Bone marrow smear:
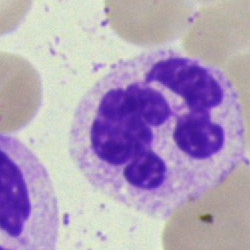
Q: Which cell type is shown here?
A: This is a polymorphonuclear neutrophil.